Romanowsky stain · M8 digital microscope (Precipoint), 100× oil immersion · peripheral blood smear — 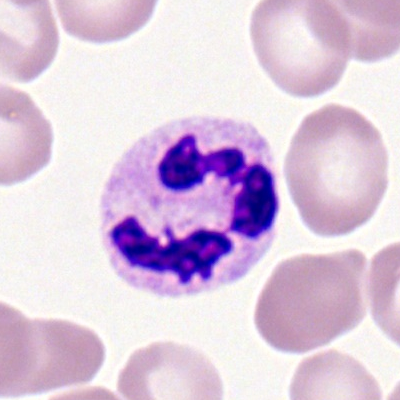

{"cell_type": "neutrophil (segmented)"}